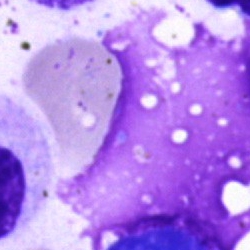

Impression — artifact.